Cropped around one cell; 250×250; bone marrow aspirate smear — 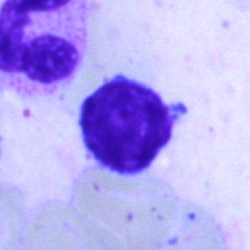
Q: Which cell type is shown here?
A: It is a lymphocyte.